Cell of interest centered in the field. Bone marrow smear. 40× objective, oil immersion:
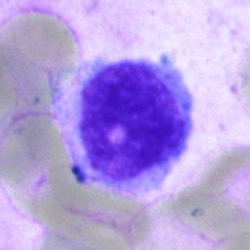 Cell = lymphocyte.